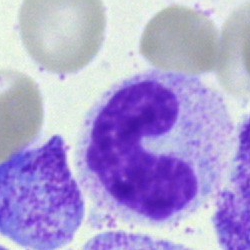
Morphology — neutrophil (band).